Bone marrow smear · May-Grünwald-Giemsa/Pappenheim stain — 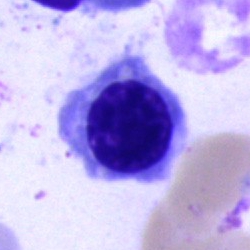

Q: What is the morphological classification of this cell?
A: This is an erythroblast.